Automated cell imaging (CellaVision DM96) · peripheral blood smear:
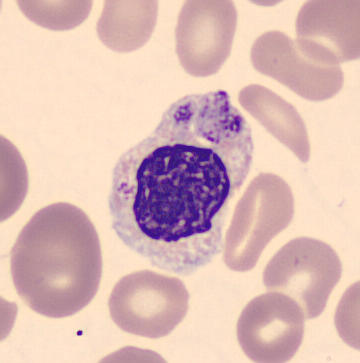Impression — metamyelocyte.